Bone marrow smear: 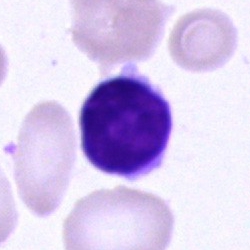Specimen: bone marrow smear.
Cell type: lymphocyte.
Lineage: lymphoid.